Bone marrow smear:
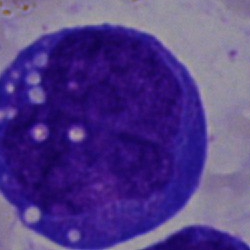 Specimen: bone marrow smear.
Morphological class: blast cell.